Bone marrow smear. 40× objective, oil immersion:
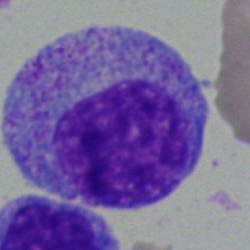Specimen: bone marrow smear.
Cell: myelocyte.
Lineage: myeloid.